Bone marrow smear · 40× oil immersion · single-cell crop: 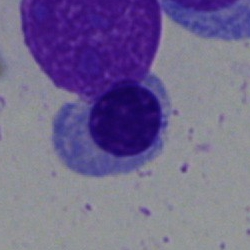 Impression → erythroblast.